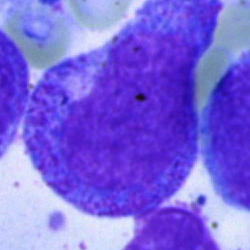
Bone marrow smear showing a promyelocyte.